Bone marrow smear · single-cell crop:
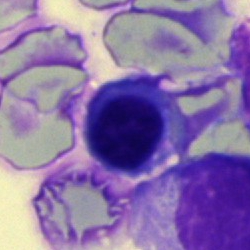The morphological class is normoblast.